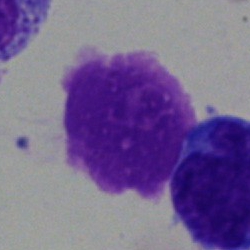{"cell_type": "artifact"}